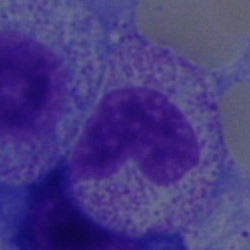 The cell shown is a neutrophil (band).